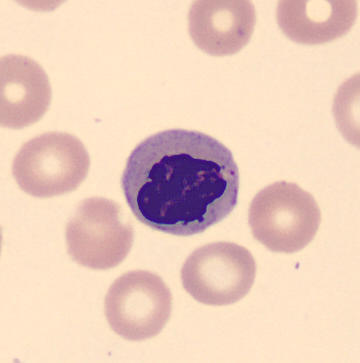

Morphology — erythroblast.